Cropped around one cell. Bone marrow smear:
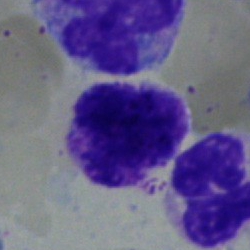 A basophilic granulocyte.